Bone marrow smear: 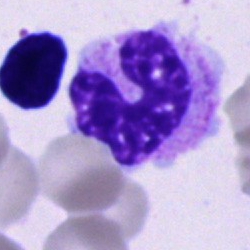

Cell at the center identified as a neutrophil (band).